Bone marrow smear — 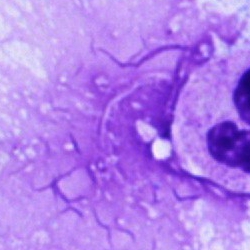

{"cell_type": "artifact"}